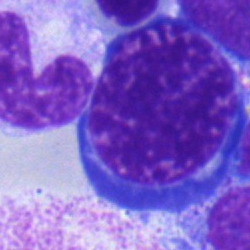Q: What is shown here?
A: It is a normoblast.